Brightfield microscopy, 40× oil immersion · bone marrow smear:
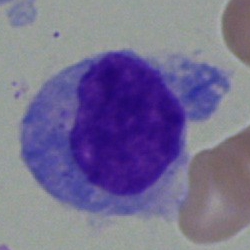 This is a monocyte.